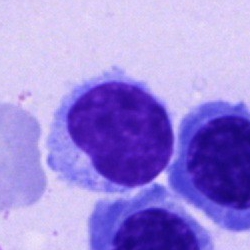Showing a lymphocyte.